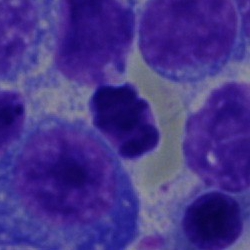Morphological class = unidentifiable cell.